Bone marrow smear · 250 by 250 pixels:
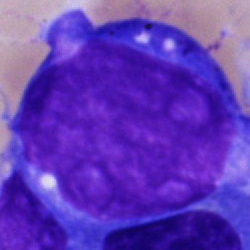Q: What is shown here?
A: This is a blast.